Bone marrow smear:
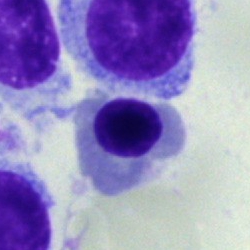 Specimen: bone marrow smear.
Morphological class: nucleated red cell.